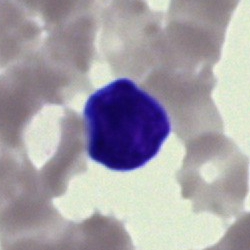

Unidentifiable cell.